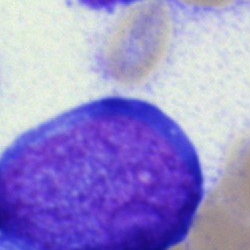
Cell at the center identified as a blast.